Bone marrow aspirate smear; May-Grünwald-Giemsa stain
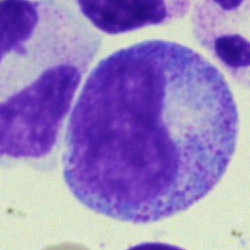
Cell at the center identified as a progranulocyte.